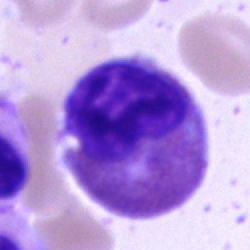Cell type: eosinophilic granulocyte.